Bone marrow smear.
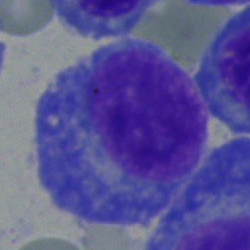 Showing a plasmacyte.